Bone marrow smear — 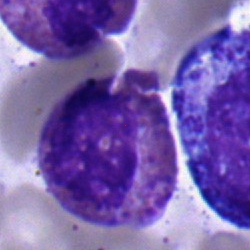
Specimen: bone marrow smear.
Cell: lymphocyte.
Lineage: lymphoid.